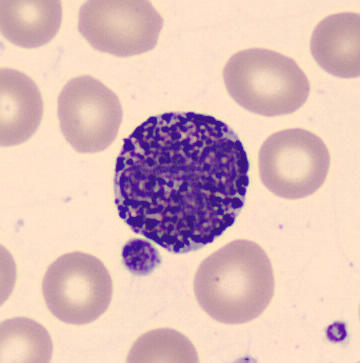

Cell at the center identified as a basophilic granulocyte.